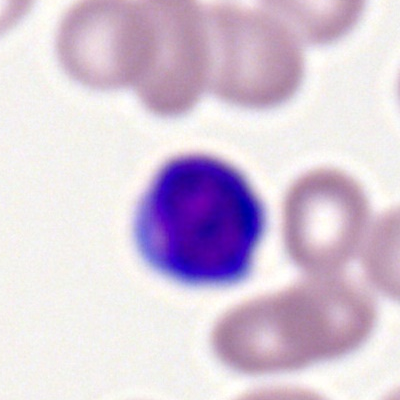Specimen: peripheral blood film.
Cell type: lymphocyte.
Lineage: lymphoid.